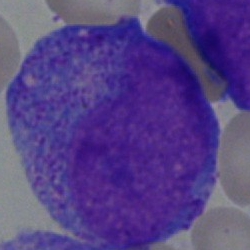 Impression → progranulocyte.